Bone marrow smear:
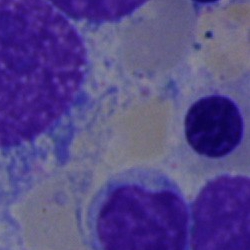 Impression — erythroblast.